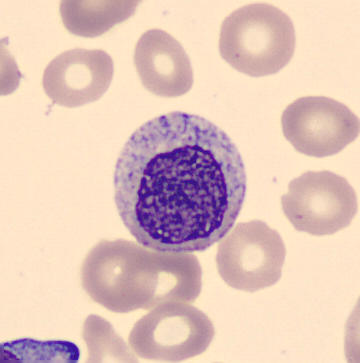From a peripheral blood smear: a myelocyte.